Peripheral blood smear.
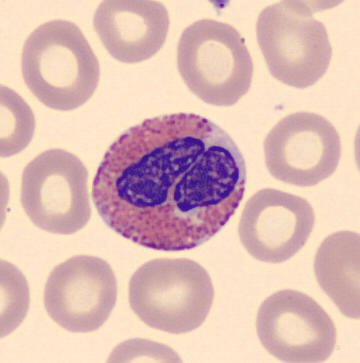

Cell type — eosinophilic granulocyte.